Bone marrow smear; 250×250 px; cropped around one cell.
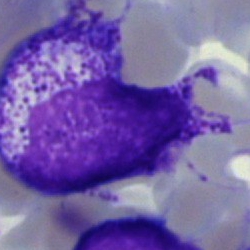

Cell at the center identified as a myelocyte.